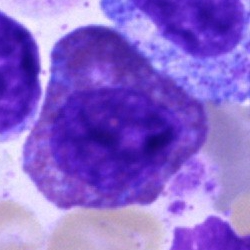This is an eosinophilic granulocyte.